Bone marrow aspirate smear.
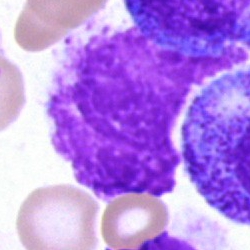 Q: What is shown here?
A: It is an artifact.